May-Grünwald-Giemsa stain · single-cell crop · bone marrow smear:
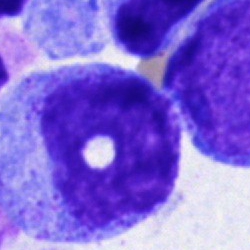

Specimen: bone marrow aspirate smear.
Cell: promyelocyte.
Lineage: myeloid.